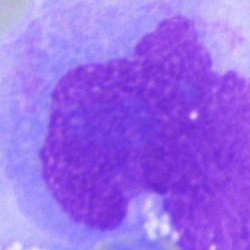
Q: What is shown here?
A: This is an artefact.